Bone marrow smear:
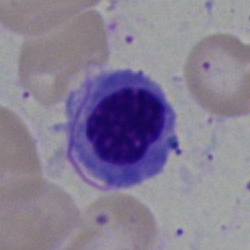

This is a nucleated red cell.